Peripheral blood film.
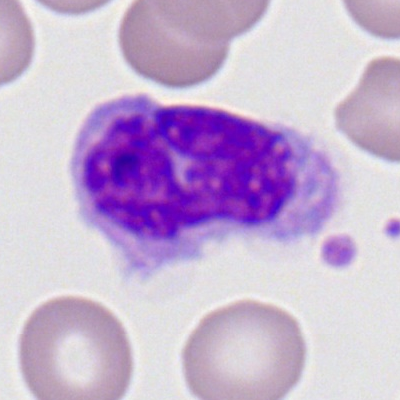 Showing a monocyte.